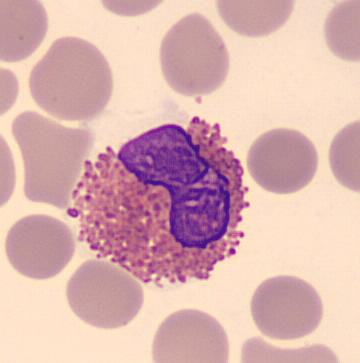Eosinophil.

Preparation: Peripheral blood film.